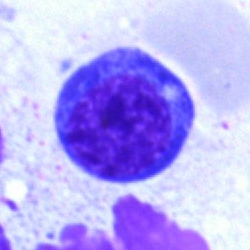Q: What cell is this?
A: It is an erythroblast.